Bone marrow aspirate smear — 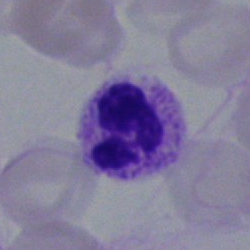 Cell at the center identified as a neutrophil (segmented).